Bone marrow smear — 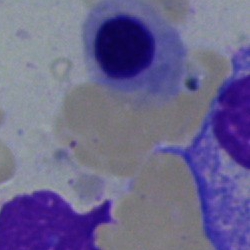 Cell at the center identified as an erythroblast.